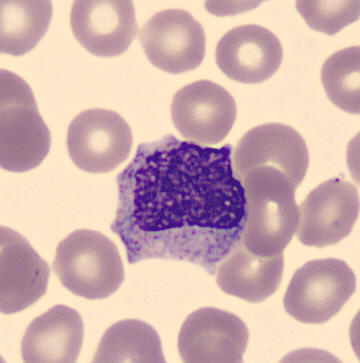
Cell type = metamyelocyte.